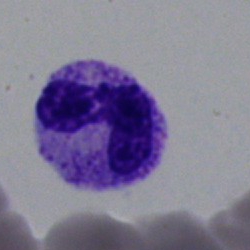
Morphology — neutrophil (segmented).